Bone marrow aspirate smear
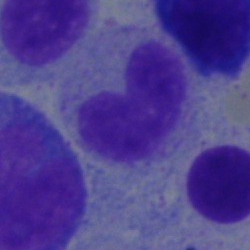Morphology consistent with a band-form neutrophil.